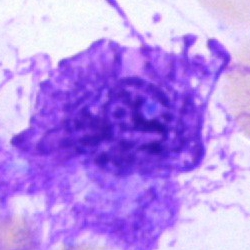

Q: What is shown here?
A: It is an artefact.